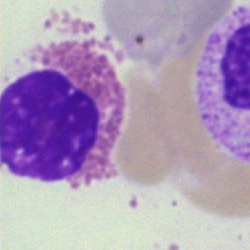Bone marrow smear showing an eosinophilic granulocyte.